Brightfield microscopy, 40× oil immersion; bone marrow smear: 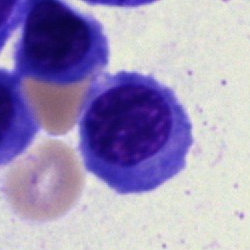
Morphology consistent with a normoblast.